Field centered on one cell; bone marrow smear; 250×250: 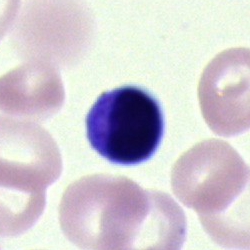
{"cell_type": "artefact"}